Peripheral blood film.
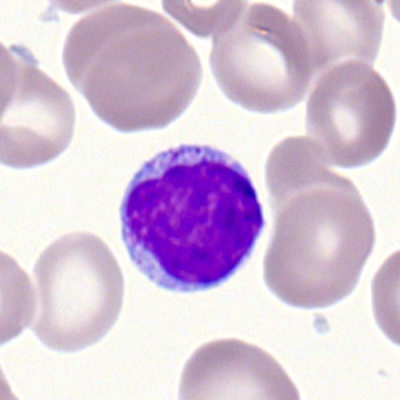
Showing a lymphocyte.